Bone marrow smear.
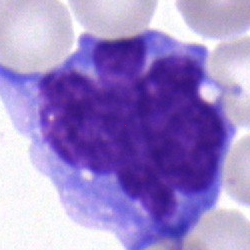
A monocyte.